Bone marrow smear
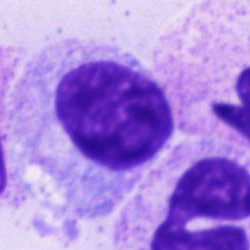 Morphology → myelocyte.